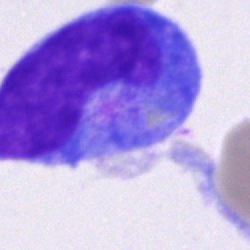
Cell: blast cell.